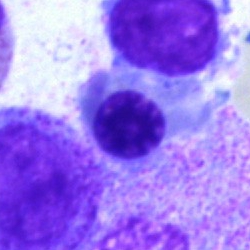

Q: What is shown here?
A: A nucleated red blood cell.